Bone marrow aspirate smear: 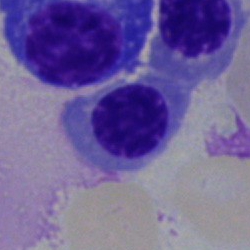 Morphology — erythroblast.